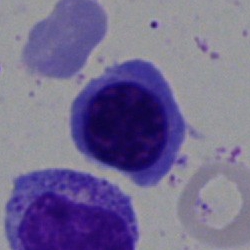
The cell shown is a normoblast.